250×250 px; bone marrow aspirate smear.
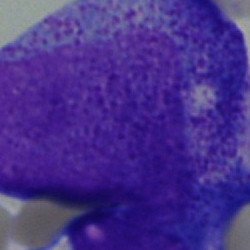
Promyelocyte.